Peripheral blood smear · 100× oil immersion, 14.14 px/µm: 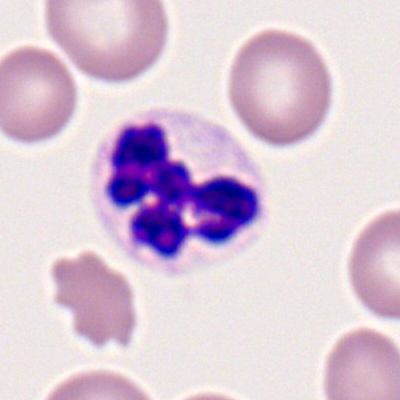 The cell shown is a neutrophil (segmented).